Cropped around one cell. Bone marrow smear
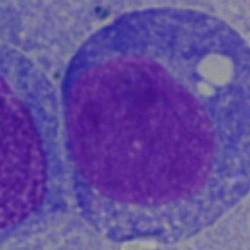 Morphology consistent with a blast cell.